Bone marrow smear — 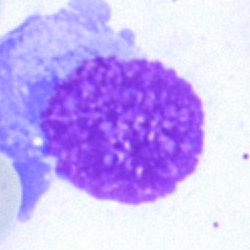 Q: What is shown here?
A: This is an artefact.